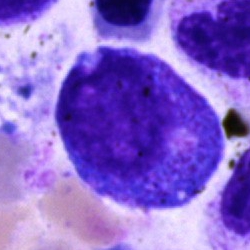
Morphology consistent with a progranulocyte.